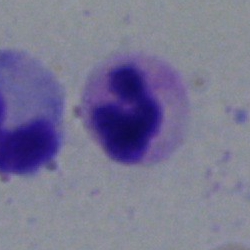 Morphological class — polymorphonuclear neutrophil.